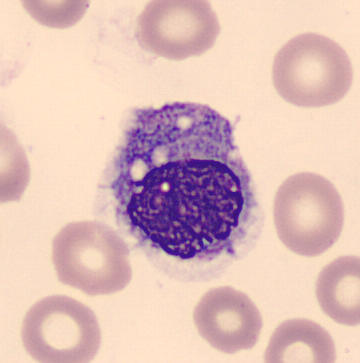

Q: What is shown here?
A: A monocyte.